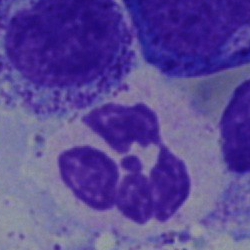

Morphological class = segmented neutrophil.